Pappenheim-stained. 40× objective, oil immersion. Bone marrow aspirate smear: 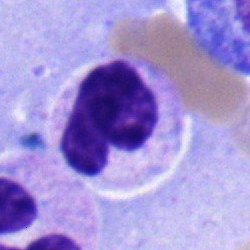 Cell type = band-form neutrophil.